Peripheral blood smear; 400×400 px.
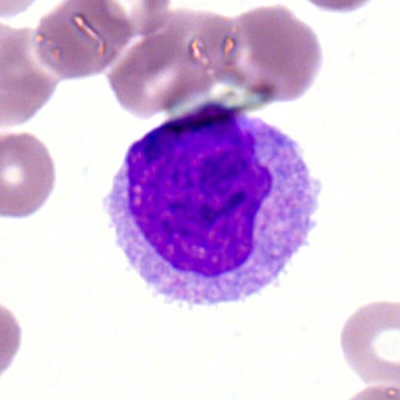
Showing a monocyte.